Bone marrow aspirate smear.
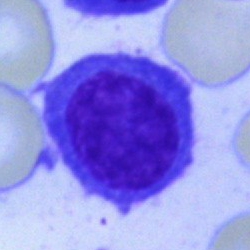This is a plasmacyte.